Bone marrow aspirate smear; brightfield, 40× oil-immersion objective; MGG-stained: 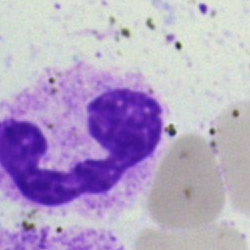Q: What is the morphological classification of this cell?
A: It is a segmented neutrophil.